Bone marrow smear
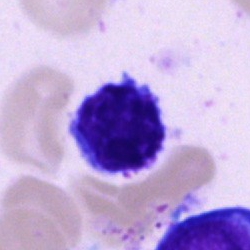
Impression — lymphocyte.